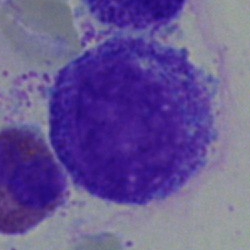 Impression — myelocyte.